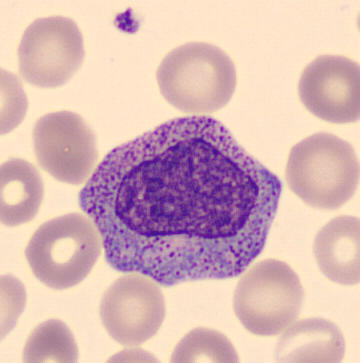
The morphological class is progranulocyte.